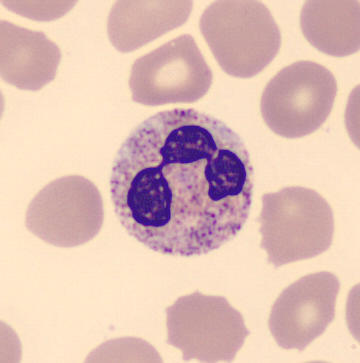Impression — polymorphonuclear neutrophil.

Preparation: Peripheral blood smear.